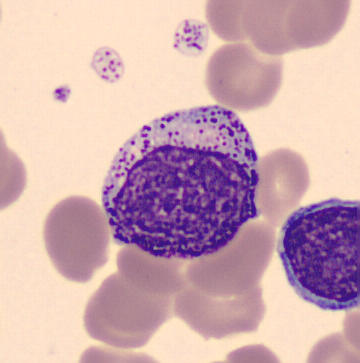
Specimen: peripheral blood smear.
Morphological class: myelocyte.
Lineage: myeloid. 360×363 px. Imaged on a CellaVision DM96 analyser.